Brightfield microscopy, 40× oil immersion; bone marrow aspirate smear
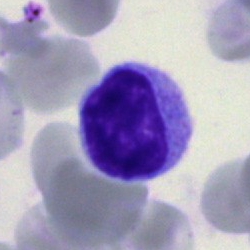
Showing a monocyte.